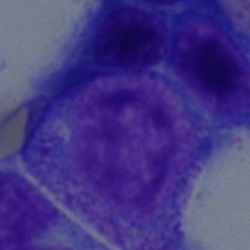

Bone marrow aspirate smear, cell at the center — progranulocyte.